40× oil immersion. Bone marrow aspirate smear.
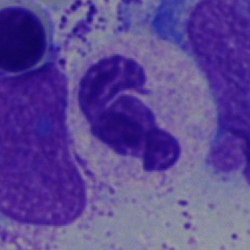Polymorphonuclear neutrophil.